Bone marrow smear: 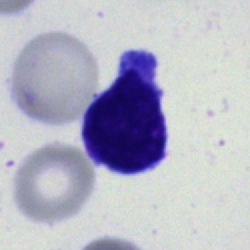Specimen: bone marrow smear.
Cell type: blast cell.